Bone marrow smear
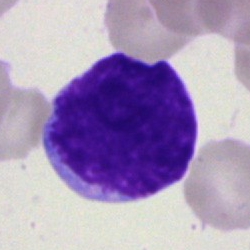

Morphology consistent with a lymphocyte.